Bone marrow smear · image size 250×250.
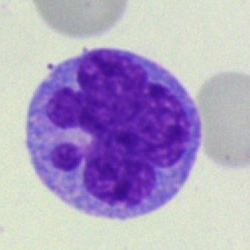

Monocyte.